40× oil immersion; bone marrow aspirate smear; May-Grünwald-Giemsa/Pappenheim stain: 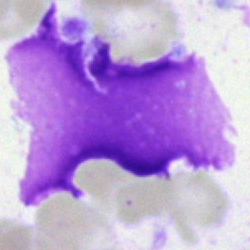 Morphological class = artefact.